Pappenheim-stained. Bone marrow aspirate smear. 40× oil immersion:
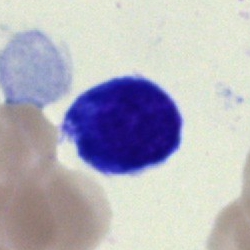Classification — lymphocyte.